250×250 px; bone marrow aspirate smear
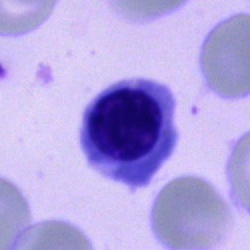
Classification: nucleated red cell.